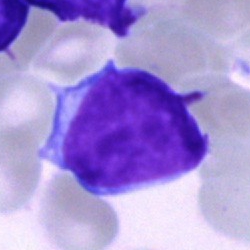Bone marrow aspirate smear, cell at the center — blast cell.